Cell of interest centered in the field · bone marrow aspirate smear: 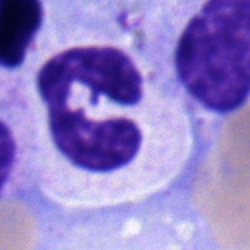
{"cell_type": "segmented neutrophil"}